Bone marrow smear; MGG-stained; image size 250×250.
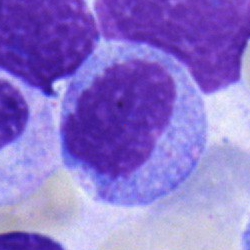

Morphology consistent with a monocyte.